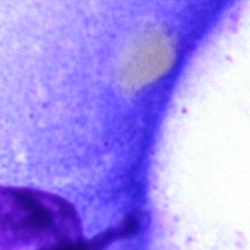

Classification: artefact.